Peripheral blood film; image size 400×400.
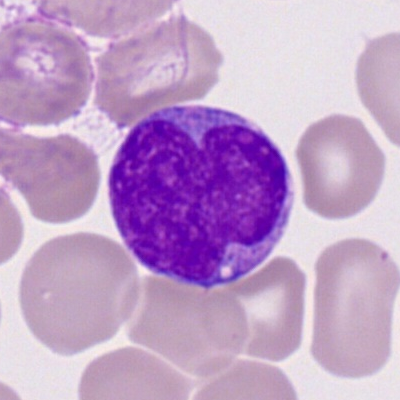Cell: myeloid blast.